Peripheral blood film. Cropped around one cell: 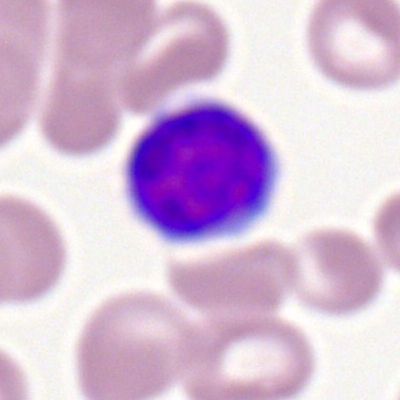
Cell at the center identified as a typical lymphocyte.